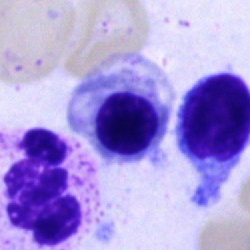 Bone marrow aspirate smear, cell at the center — nucleated red cell.